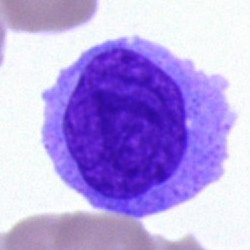Cell type — monocyte.